Brightfield, 40× oil-immersion objective; bone marrow aspirate smear: 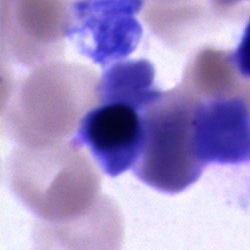

Cell type — unidentifiable cell.